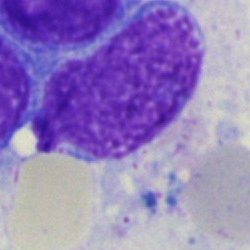 Morphology — artifact.